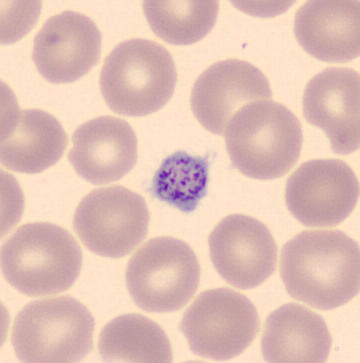

Q: What is this?
A: A platelet (thrombocyte). Preparation: Peripheral blood film.